Bone marrow smear — 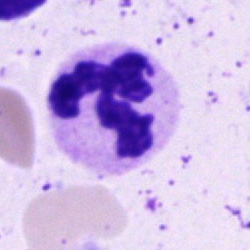

Classification = polymorphonuclear neutrophil.